Bone marrow aspirate smear
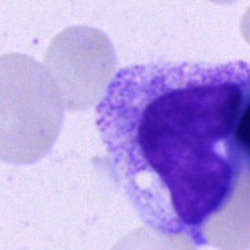 The cell type is metamyelocyte.